May-Grünwald-Giemsa/Pappenheim stain. Bone marrow aspirate smear: 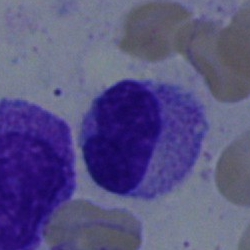

Morphological class: metamyelocyte.